MGG-stained. Bone marrow aspirate smear. 250 by 250 pixels
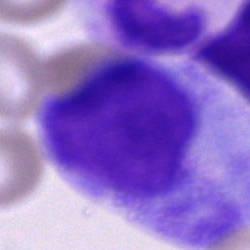 This is an unidentifiable cell.